Bone marrow aspirate smear.
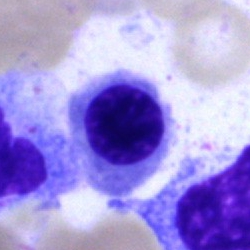 {"cell_type": "normoblast", "lineage": "erythroid"}